Bone marrow aspirate smear. 250×250 px. Cropped around one cell — 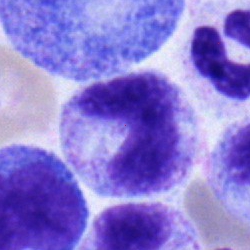Morphology consistent with a stab cell.